Peripheral blood smear
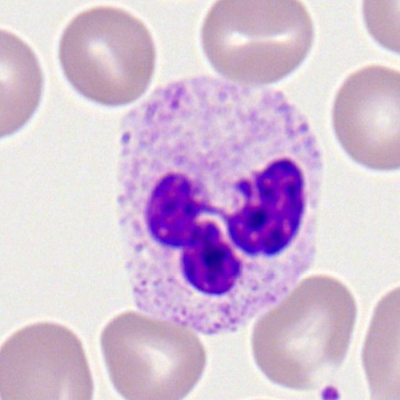

The cell shown is a polymorphonuclear neutrophil.